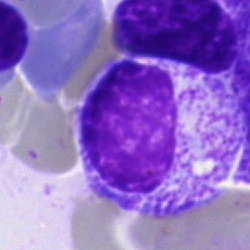 Cell type: myelocyte.